Bone marrow smear.
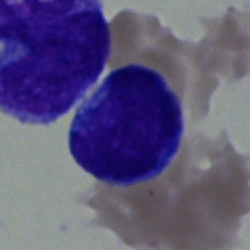

Cell at the center identified as a lymphocyte.